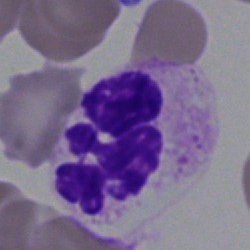

Classification — neutrophil (segmented).